Bone marrow smear.
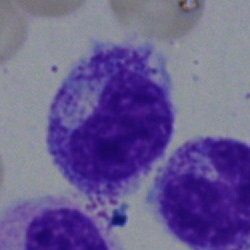 The cell shown is a metamyelocyte.